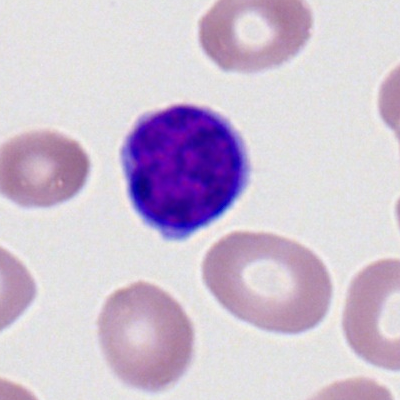

Lymphocyte.